Field centered on one cell; bone marrow smear.
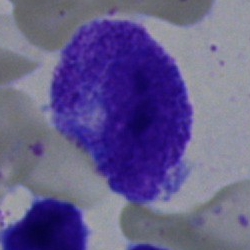Cell type = progranulocyte.